Cropped around one cell. 250 by 250 pixels. Bone marrow aspirate smear.
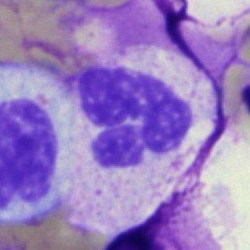Morphology — polymorphonuclear neutrophil.